Bone marrow smear
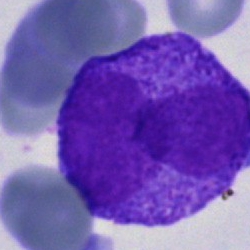

Specimen: bone marrow smear.
Morphological class: blast cell.